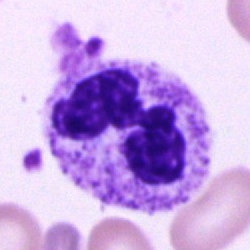The morphological class is neutrophil (segmented).